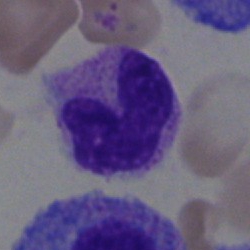 A polymorphonuclear neutrophil.